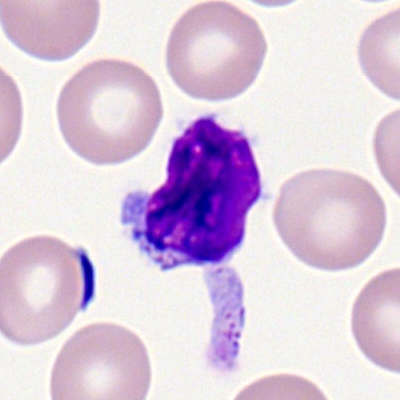

Showing a lymphocyte.